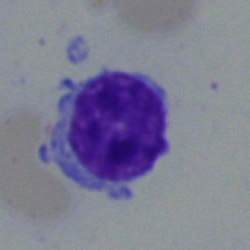 Morphology consistent with a lymphocyte.